Bone marrow smear
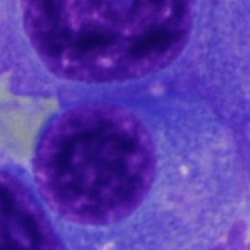Specimen: bone marrow smear.
Cell: plasmacyte.
Lineage: lymphoid.